Bone marrow aspirate smear — 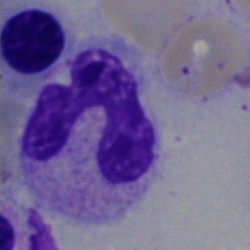 The morphological class is neutrophil (segmented).